Bone marrow aspirate smear:
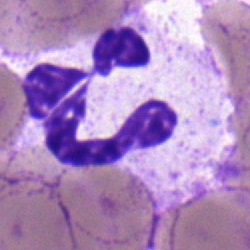
Classification = neutrophil (segmented).